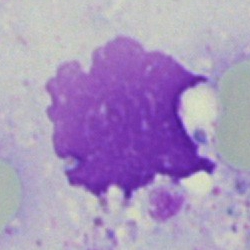 Bone marrow smear showing an artefact.